Bone marrow aspirate smear.
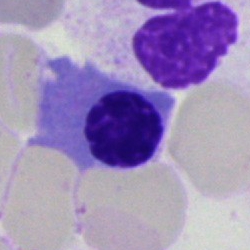Morphology consistent with a nucleated red blood cell.